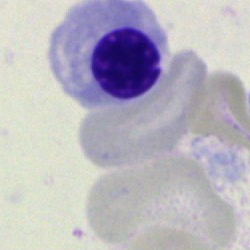
Morphological class — erythroblast.